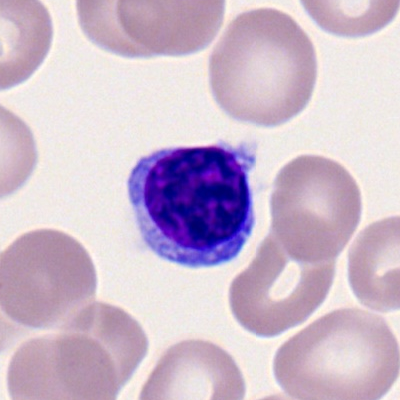Q: What cell is this?
A: It is a lymphocyte.